Bone marrow aspirate smear: 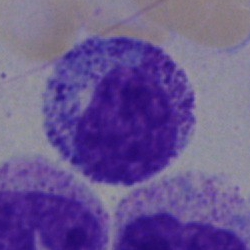

Cell = myelocyte.